Bone marrow aspirate smear: 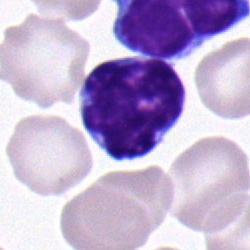

The morphological class is lymphocyte.